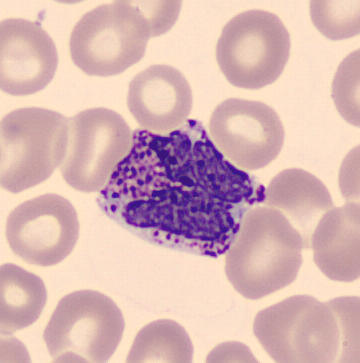Morphological class: basophil.

Preparation: Peripheral blood film. Cell of interest centered in the field.